Bone marrow aspirate smear
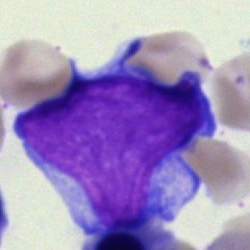

Q: What is shown here?
A: Blast cell.